Bone marrow smear
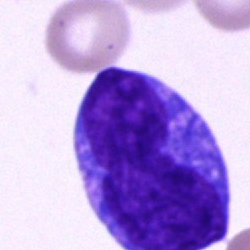

Cell — blast.